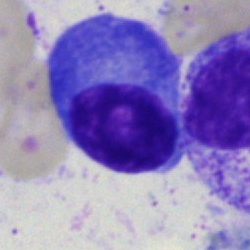
This is a plasmacyte.